Bone marrow smear.
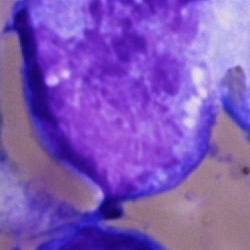Showing an artifact.